Peripheral blood film. Romanowsky-type stain.
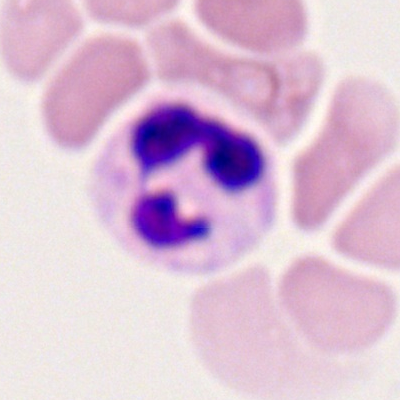

Morphology → neutrophil (segmented).